Bone marrow aspirate smear — 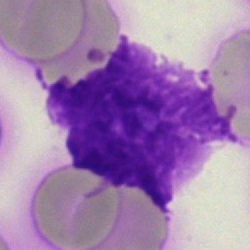

This is an artefact.